Bone marrow smear.
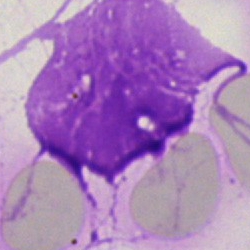
Cell: artefact.